May-Grünwald-Giemsa stain · bone marrow smear: 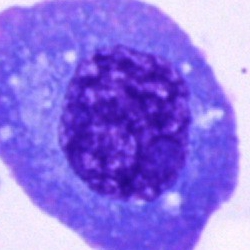
Specimen: bone marrow smear.
Cell: plasma cell.